Image size 400×400; peripheral blood smear:
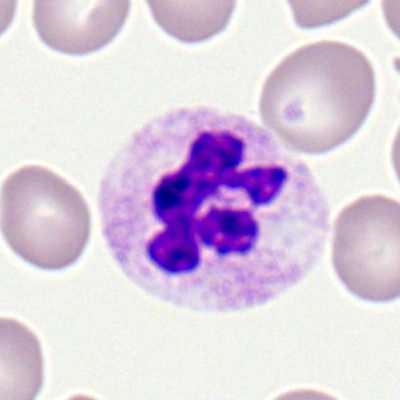
The cell shown is a segmented neutrophil.